MGG-stained · brightfield microscopy, 40× oil immersion · bone marrow smear
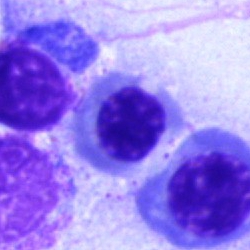

Q: What is shown here?
A: Nucleated red blood cell.